40× objective, oil immersion. Bone marrow aspirate smear.
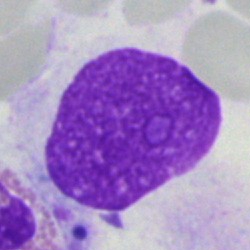 The cell shown is an artefact.